Bone marrow aspirate smear.
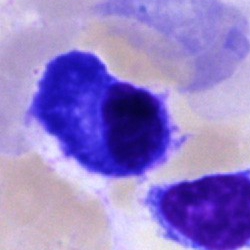Q: What cell is this?
A: It is a plasmacyte.